Bone marrow smear: 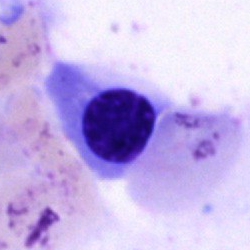Impression — normoblast.